Bone marrow aspirate smear.
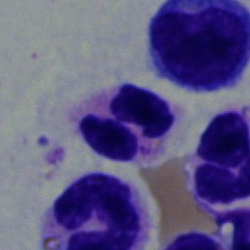 Classification — polymorphonuclear neutrophil.